MGG-stained. Bone marrow aspirate smear. Field centered on one cell:
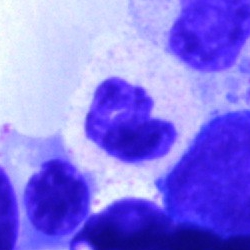 Specimen: bone marrow aspirate smear.
Classification: neutrophil (segmented).